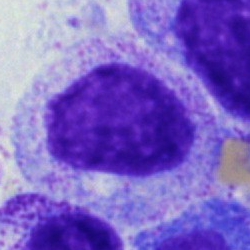 Bone marrow smear showing a progranulocyte.